Bone marrow aspirate smear; field centered on one cell: 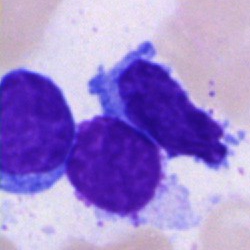Lymphocyte.